40× objective, oil immersion. Bone marrow aspirate smear.
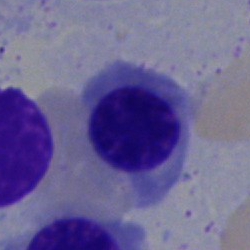Morphology consistent with an erythroblast.